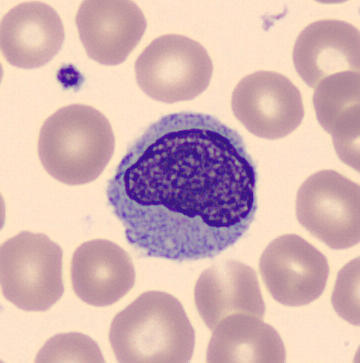Classification — monocyte.
Image: Peripheral blood film.